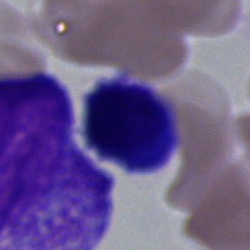 Morphology consistent with an unidentifiable cell.